Single-cell crop; bone marrow smear; May-Grünwald-Giemsa stain:
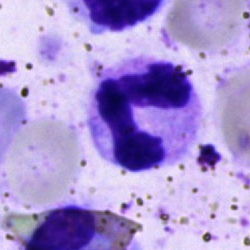 Impression — neutrophil (segmented).